Bone marrow smear.
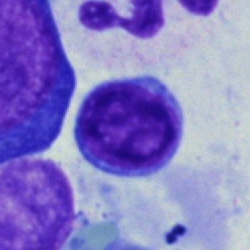 Classification: lymphocyte.